250 by 250 pixels. Bone marrow aspirate smear
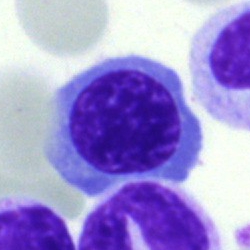

The classification is normoblast.